Field centered on one cell; bone marrow aspirate smear; brightfield, 40× oil-immersion objective.
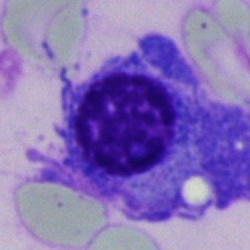 Cell: plasma cell.